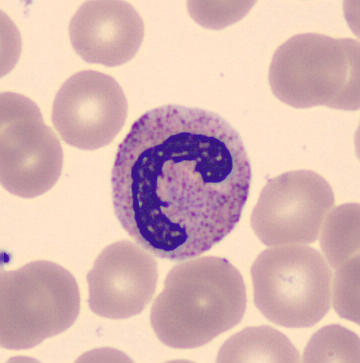Classification — segmented neutrophil.

Acquisition: Peripheral blood smear · 360×363.